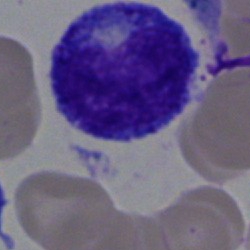

The morphological class is promyelocyte.